Bone marrow smear:
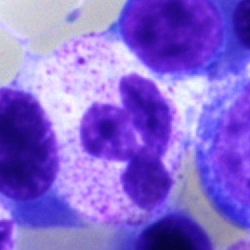 Specimen: bone marrow aspirate smear.
Cell: segmented neutrophil.